Bone marrow aspirate smear. MGG-stained — 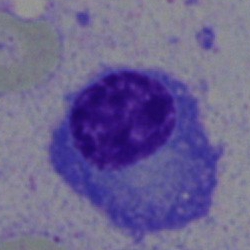Impression → plasma cell.